Bone marrow aspirate smear. Image size 250×250
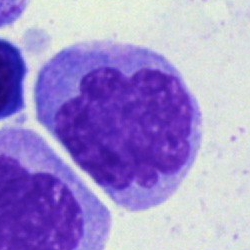 Specimen: bone marrow smear.
Classification: monocyte.